Bone marrow smear
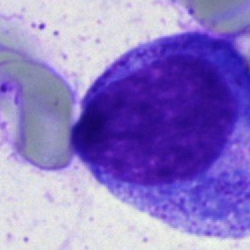
Specimen: bone marrow smear.
Classification: progranulocyte.
Lineage: myeloid.